MGG-stained · bone marrow aspirate smear
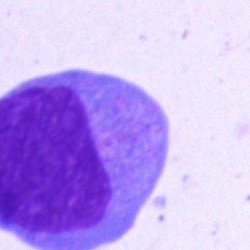
Cell = blast.